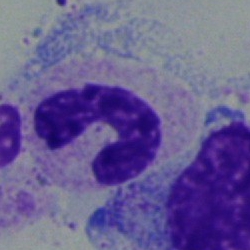 {"cell_type": "band-form neutrophil", "lineage": "myeloid"}